Bone marrow aspirate smear: 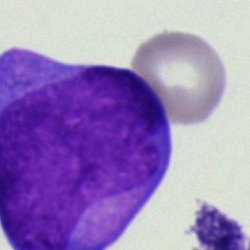
Q: What cell is this?
A: Blast.